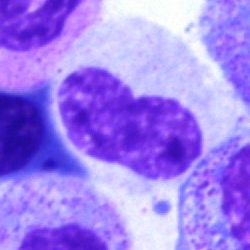

Morphology — neutrophil (band).